Bone marrow aspirate smear — 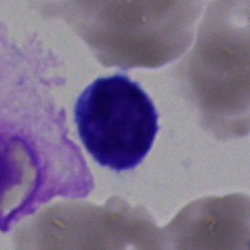
Q: What is shown here?
A: It is a lymphocyte.